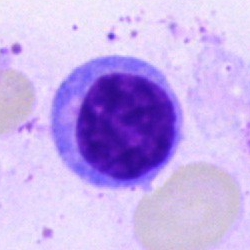A lymphocyte.